Bone marrow aspirate smear: 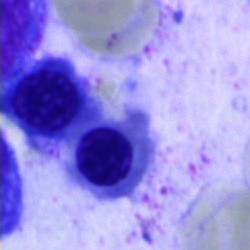

This is a normoblast.